Bone marrow aspirate smear:
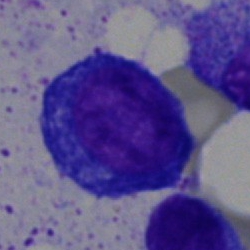Impression — proerythroblast.